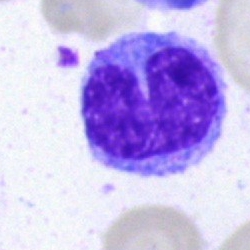
Monocyte.